Brightfield microscopy, 40× oil immersion. Bone marrow aspirate smear — 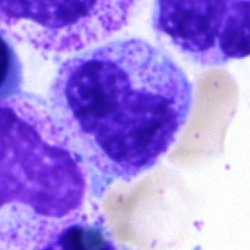

The cell type is stab cell.